40× objective, oil immersion; single-cell crop; bone marrow smear: 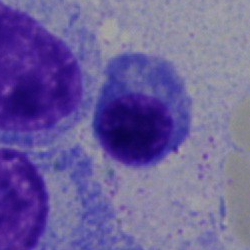

Morphology — normoblast.